Bone marrow smear · 250×250 px: 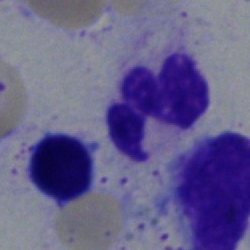 Q: Identify the cell.
A: A polymorphonuclear neutrophil.